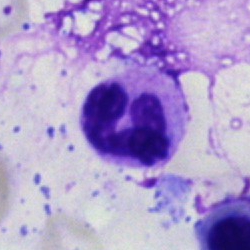{"cell_type": "segmented neutrophil", "lineage": "myeloid"}